250 by 250 pixels; bone marrow smear; brightfield, 40× oil-immersion objective:
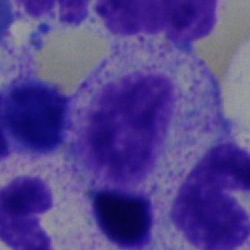 Cell type: myelocyte.